Bone marrow aspirate smear; 250×250 px
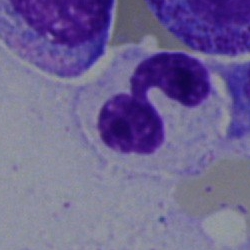Cell — polymorphonuclear neutrophil.